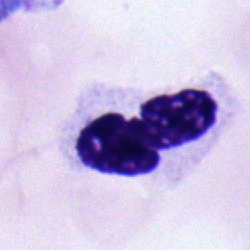 Morphology consistent with a segmented neutrophil.